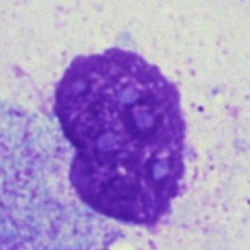Showing an artifact.